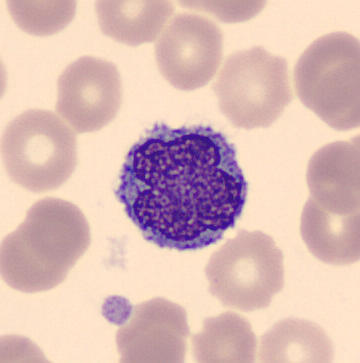
{"cell_type": "monocyte"}